Brightfield, 40× oil-immersion objective; bone marrow smear.
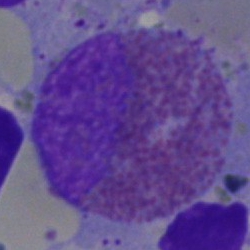 This is an eosinophil.